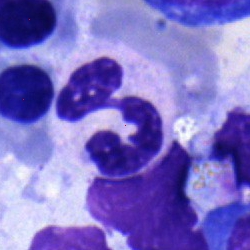
Morphology consistent with a polymorphonuclear neutrophil.